Peripheral blood smear; 100× oil immersion
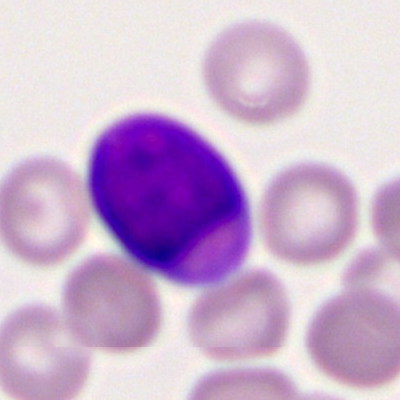
Q: What cell is this?
A: It is a myeloblast.